Bone marrow smear.
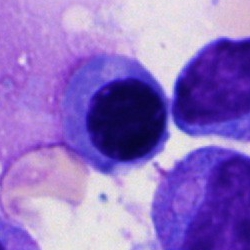 Q: Which cell type is shown here?
A: This is a normoblast.